Peripheral blood film. 400×400 px.
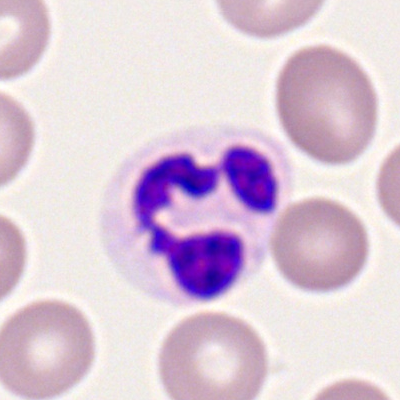Morphology — neutrophil (segmented).